250×250; bone marrow aspirate smear; brightfield microscopy, 40× oil immersion — 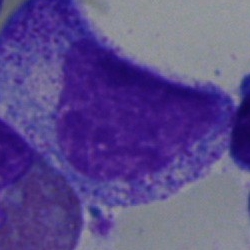
Myelocyte.